250 by 250 pixels · bone marrow smear
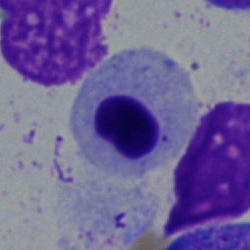 Specimen: bone marrow smear.
Cell: normoblast.